Image size 250×250. Bone marrow aspirate smear. Pappenheim-stained:
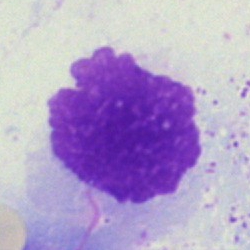 Q: What is shown here?
A: This is an artefact.